Bone marrow smear:
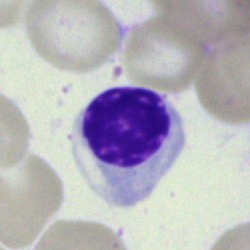 A normoblast.